Bone marrow smear
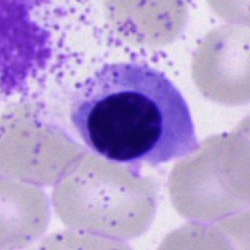Specimen: bone marrow aspirate smear.
Morphological class: nucleated red cell.